Bone marrow aspirate smear; image size 250×250; field centered on one cell: 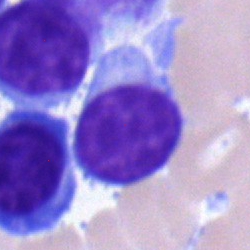 Morphology consistent with a lymphocyte.